Peripheral blood smear — 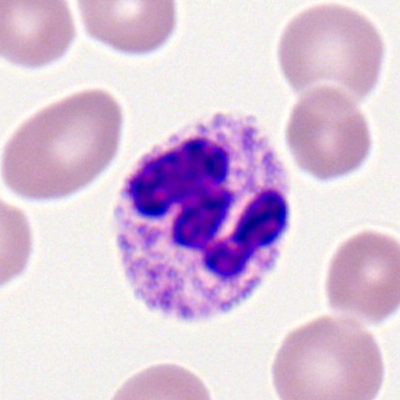
Polymorphonuclear neutrophil.